May-Grünwald-Giemsa/Pappenheim stain · bone marrow aspirate smear.
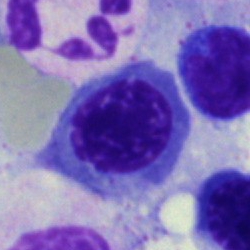Specimen: bone marrow aspirate smear.
Classification: nucleated red blood cell.